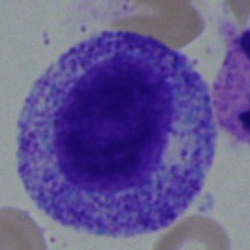
A myelocyte.